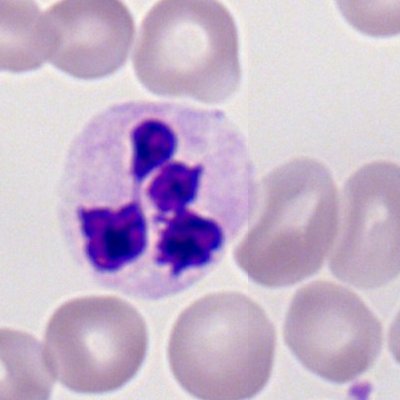 A polymorphonuclear neutrophil.